Bone marrow aspirate smear: 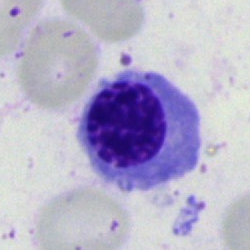
Morphology consistent with a normoblast.